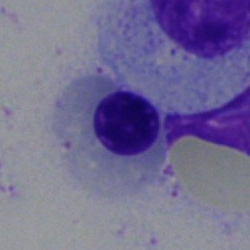 Showing a nucleated red cell.